Peripheral blood film. Romanowsky stain:
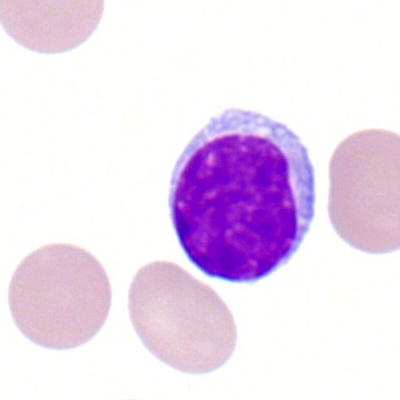Specimen: peripheral blood smear.
Cell type: typical lymphocyte.
Lineage: lymphoid.